40× objective, oil immersion. Cell of interest centered in the field. Bone marrow aspirate smear — 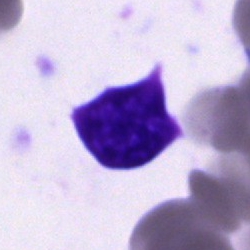Morphological class = unidentifiable cell.